Bone marrow smear. Brightfield, 40× oil-immersion objective. Single-cell crop: 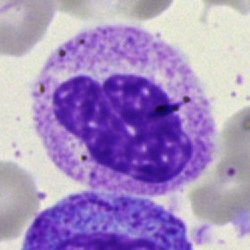
{"cell_type": "neutrophil (band)"}